Bone marrow smear: 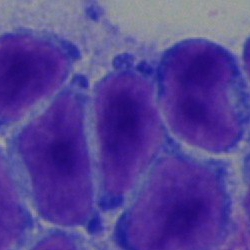

This is a lymphocyte.